Bone marrow smear — 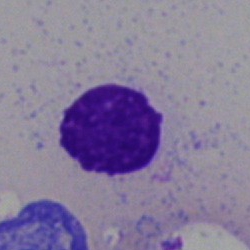
The cell shown is a lymphocyte.